Bone marrow aspirate smear — 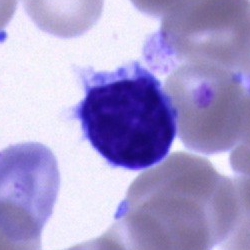
Cell type: lymphocyte.